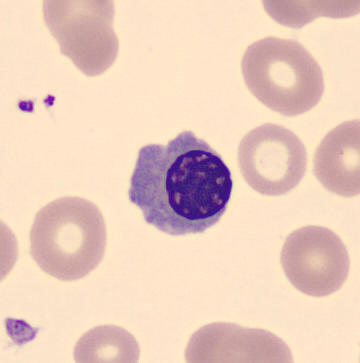Image: Peripheral blood film. Imaged on a CellaVision DM96 analyser. {"cell_type": "erythroblast"}